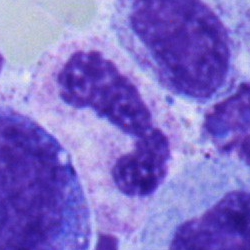
Specimen: bone marrow smear.
Morphological class: polymorphonuclear neutrophil.